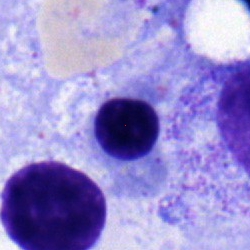

Specimen: bone marrow smear.
Classification: normoblast.